40× objective, oil immersion · bone marrow aspirate smear · cropped around one cell:
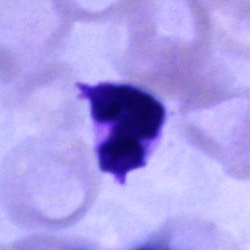 Showing a segmented neutrophil.